Bone marrow smear — 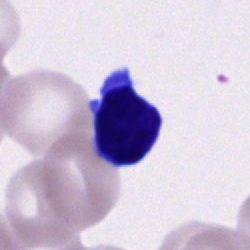
The cell shown is a lymphocyte.